Bone marrow smear.
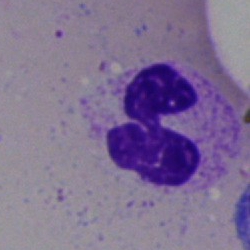A segmented neutrophil.